Bone marrow smear:
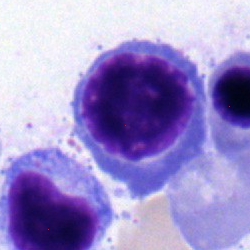The cell shown is an erythroblast.